Bone marrow smear — 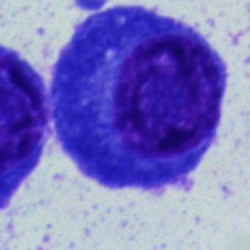

Q: Which cell type is shown here?
A: This is a plasma cell.